May-Grünwald-Giemsa/Pappenheim stain. Cropped around one cell. Bone marrow aspirate smear
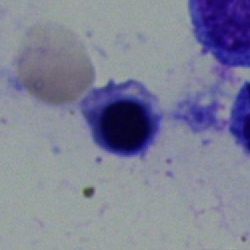Specimen: bone marrow aspirate smear.
Classification: erythroblast.